40× oil immersion; 250×250 px; bone marrow aspirate smear
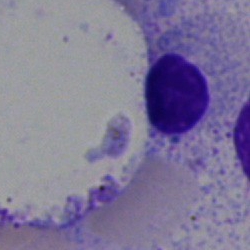Cell: artifact.